Bone marrow aspirate smear
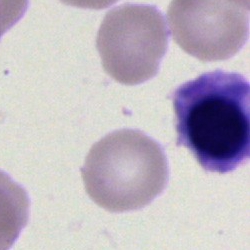
Showing a nucleated red blood cell.